250 by 250 pixels; field centered on one cell; bone marrow smear.
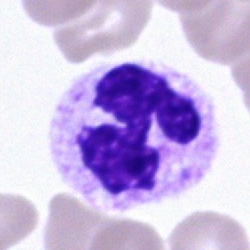
Cell at the center identified as a neutrophil (segmented).